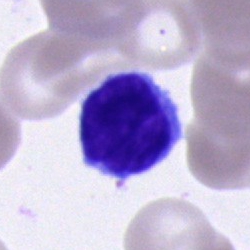

Morphology → lymphocyte.